Bone marrow smear
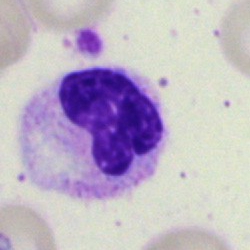

The cell shown is a neutrophil (segmented).